Bone marrow aspirate smear. Pappenheim-stained. Cropped around one cell
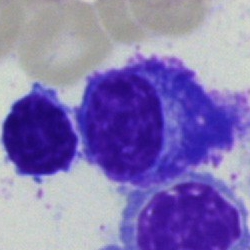 This is a plasmacyte.